Bone marrow aspirate smear; brightfield microscopy, 40× oil immersion:
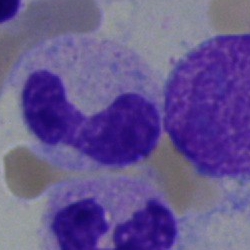
This is a stab cell.